May-Grünwald-Giemsa stain. Bone marrow smear:
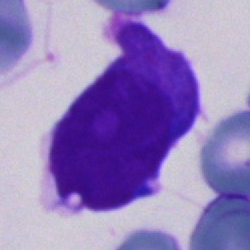{"cell_type": "blast"}